MGG-stained; bone marrow smear
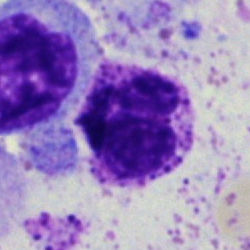

Basophilic granulocyte.